40× oil immersion · bone marrow aspirate smear · May-Grünwald-Giemsa/Pappenheim stain — 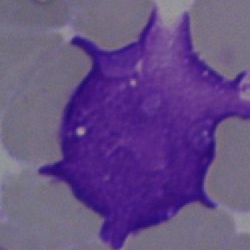 Cell type = artefact.